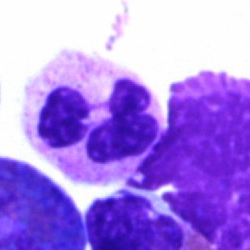
This is a segmented neutrophil.